Peripheral blood smear.
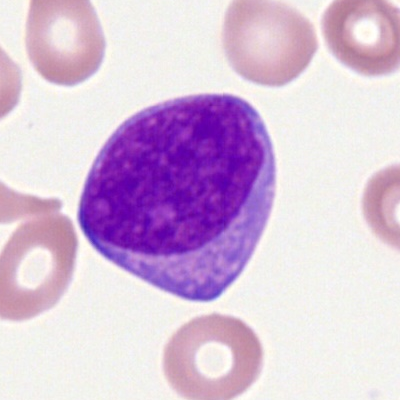
Q: What is the morphological classification of this cell?
A: It is a myeloid blast.